Bone marrow aspirate smear; 40× objective, oil immersion; image size 250×250 — 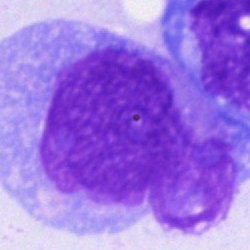 Morphological class: unidentifiable cell.